Bone marrow aspirate smear.
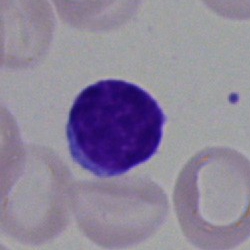 The morphological class is lymphocyte.